Bone marrow smear
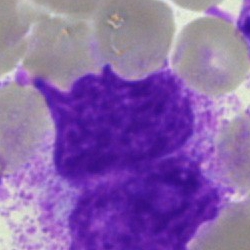 Q: Identify the cell.
A: Blast cell.